Bone marrow smear:
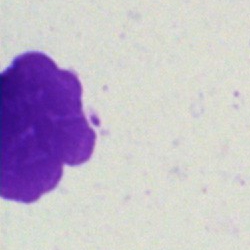
{"cell_type": "artefact"}